Bone marrow smear; brightfield microscopy, 40× oil immersion:
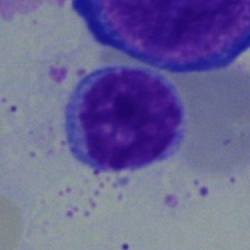

Morphology consistent with a lymphocyte.